Peripheral blood smear · image size 400×400 · field centered on one cell: 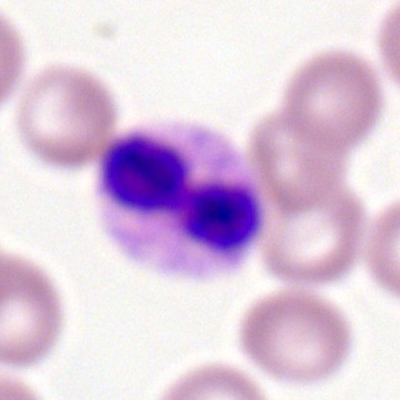

Morphological class: segmented neutrophil.